Bone marrow aspirate smear.
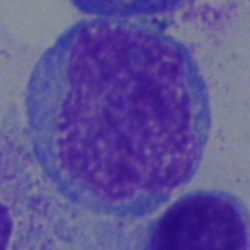This is a blast cell.